Brightfield microscopy, 40× oil immersion · 250×250 px · bone marrow smear — 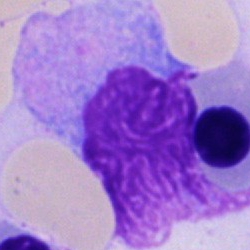

{"cell_type": "artifact"}